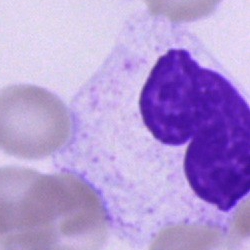

{"cell_type": "metamyelocyte", "lineage": "myeloid"}